May-Grünwald-Giemsa/Pappenheim stain; bone marrow aspirate smear: 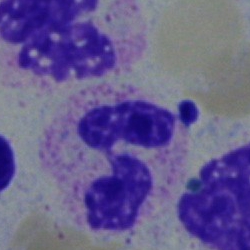 Q: Identify the cell.
A: It is a segmented neutrophil.